Bone marrow aspirate smear · Pappenheim-stained — 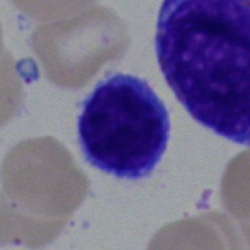
Morphology → lymphocyte.